250×250. Bone marrow smear:
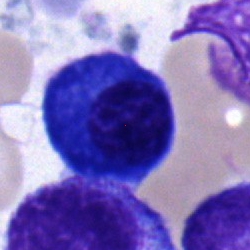{"cell_type": "plasma cell", "lineage": "lymphoid"}